Peripheral blood film: 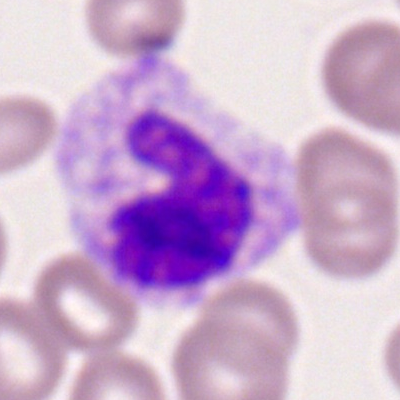 {"cell_type": "neutrophil (segmented)", "lineage": "myeloid"}